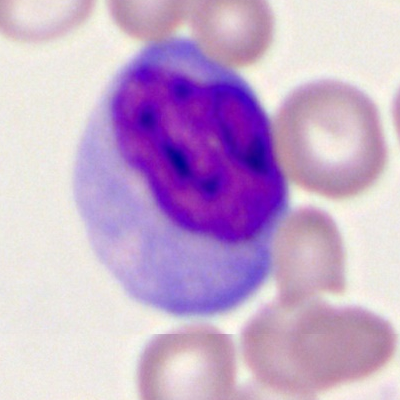
Cell: monocyte.